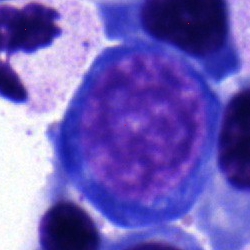This is a proerythroblast.